Bone marrow smear; field centered on one cell; image size 250×250.
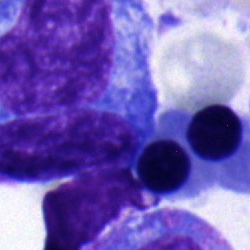

Q: What is the morphological classification of this cell?
A: This is a nucleated red cell.